Bone marrow aspirate smear
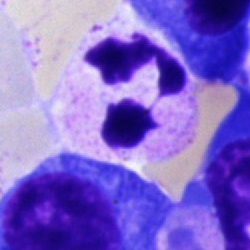The classification is polymorphonuclear neutrophil.